May-Grünwald-Giemsa stain; bone marrow aspirate smear:
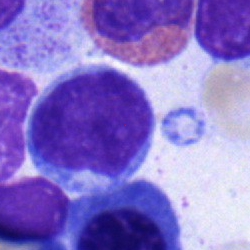
Showing a lymphocyte.